250 by 250 pixels. Bone marrow aspirate smear
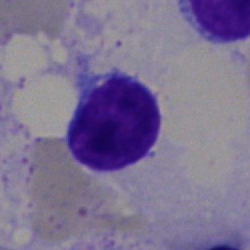 Morphology → lymphocyte.